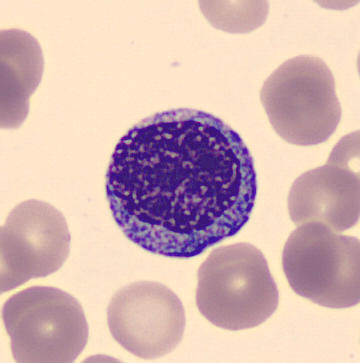 Cell — myelocyte.